400×400. Peripheral blood film.
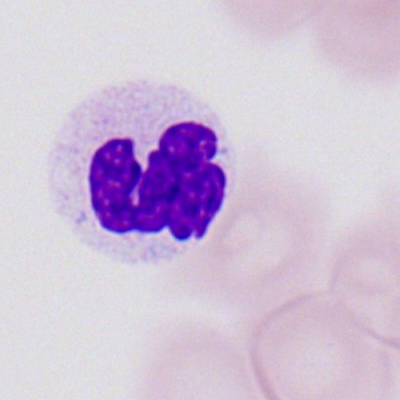 Impression → polymorphonuclear neutrophil.